Brightfield, 40× oil-immersion objective. Bone marrow aspirate smear. 250 by 250 pixels
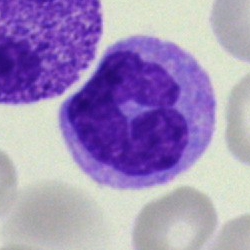Showing a monocyte.